Bone marrow aspirate smear
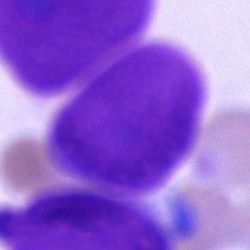 Q: What is shown here?
A: Artefact.